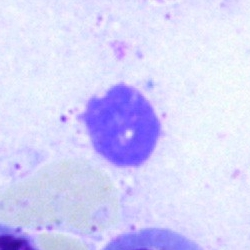 Single-cell crop from a bone marrow smear: artifact.